Cropped around one cell. Brightfield, 40× oil-immersion objective. Bone marrow smear:
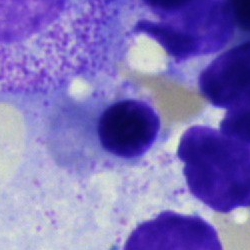

Morphology consistent with an erythroblast.